Bone marrow smear. 250 by 250 pixels
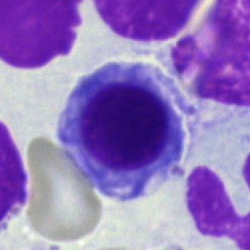
Classification = normoblast.